Bone marrow aspirate smear — 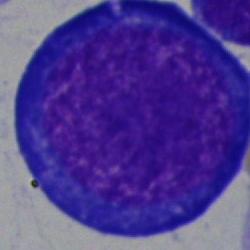A proerythroblast.